Single-cell crop · bone marrow aspirate smear · 40× oil immersion:
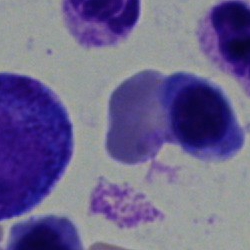

Specimen: bone marrow smear.
Cell: nucleated red blood cell.
Lineage: erythroid.